Bone marrow smear; May-Grünwald-Giemsa/Pappenheim stain.
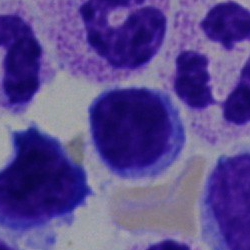
Specimen: bone marrow smear.
Cell type: lymphocyte.
Lineage: lymphoid.